100× objective, oil immersion · peripheral blood smear
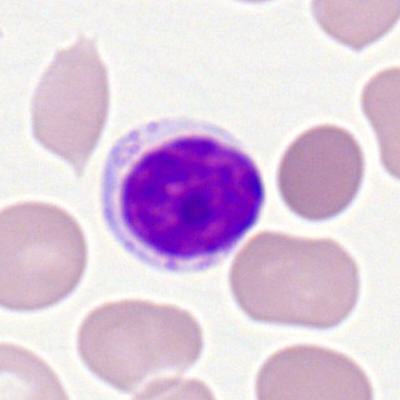
Q: What is shown here?
A: Typical lymphocyte.